Bone marrow smear; Pappenheim-stained
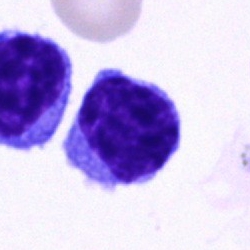

Q: Which cell type is shown here?
A: This is a lymphocyte.